Brightfield microscopy, 40× oil immersion. Bone marrow aspirate smear. Cell of interest centered in the field
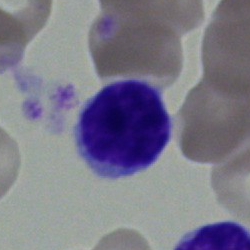{"cell_type": "lymphocyte"}